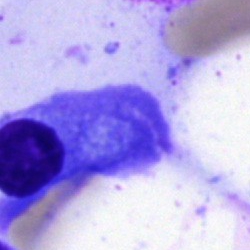
Cell type: plasma cell.